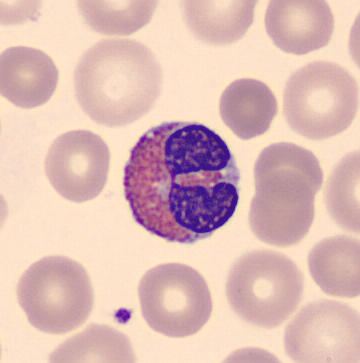Specimen: peripheral blood film.
Cell: eosinophil.